Bone marrow aspirate smear: 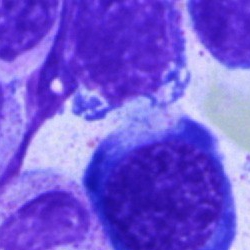
Specimen: bone marrow aspirate smear.
Classification: nucleated red blood cell.